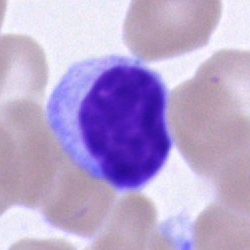

Bone marrow smear showing a lymphocyte.